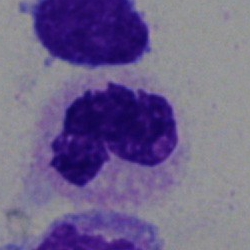

Q: What type of cell is this?
A: A neutrophil (segmented).